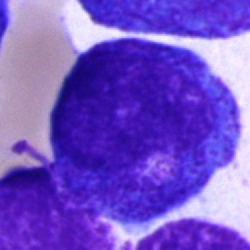
The cell type is promyelocyte.